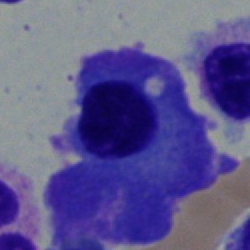 Q: Which cell type is shown here?
A: Plasma cell.